Bone marrow smear:
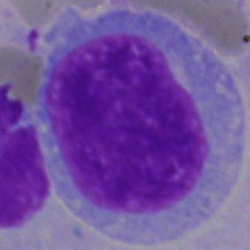
{"cell_type": "blast"}